Bone marrow smear: 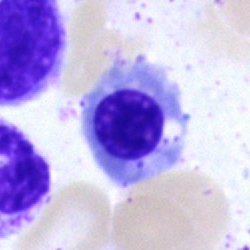This is a normoblast.